Peripheral blood film: 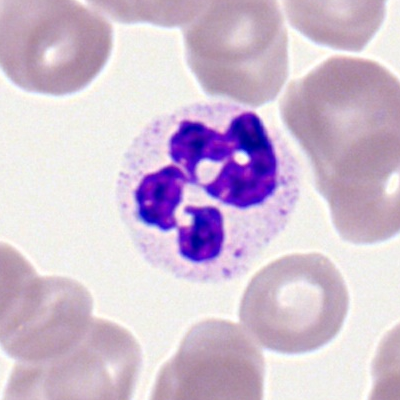

Q: What is shown here?
A: This is a neutrophil (segmented).